Bone marrow smear.
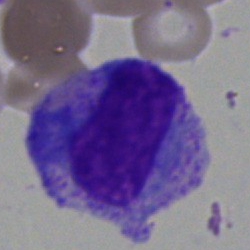 Cell type — promyelocyte.